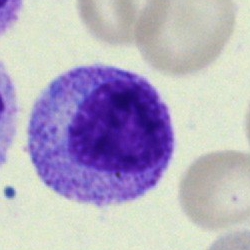

Q: What cell is this?
A: A myelocyte.